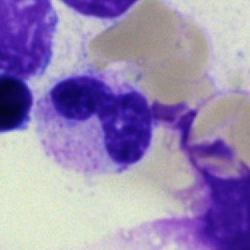

Q: What type of cell is this?
A: It is a segmented neutrophil.